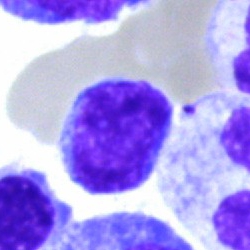Q: What is shown here?
A: A lymphocyte.